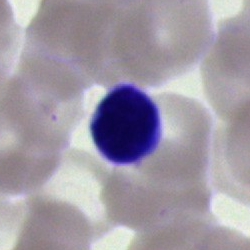
The cell type is lymphocyte.